Bone marrow aspirate smear; brightfield microscopy, 40× oil immersion.
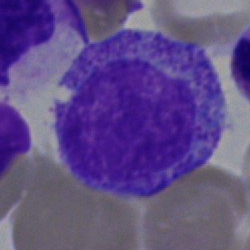Classification = progranulocyte.